250 by 250 pixels; bone marrow aspirate smear
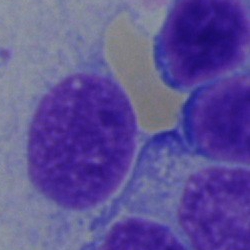The cell is lymphocyte.